Bone marrow smear — 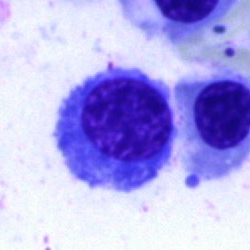

Cell — nucleated red cell.